May-Grünwald-Giemsa stain; bone marrow smear: 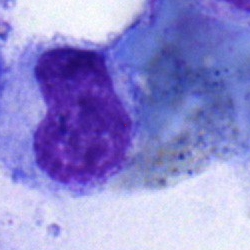The cell is metamyelocyte.